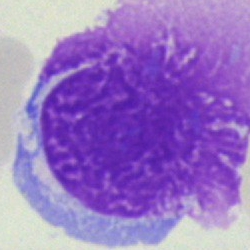
Cell at the center identified as an artifact.